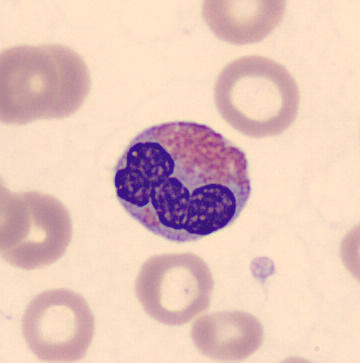 Morphological class = eosinophil.